Cell of interest centered in the field; 40× oil immersion; bone marrow smear — 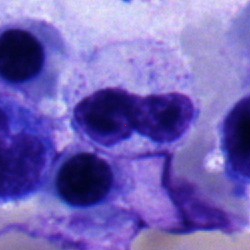
Impression → neutrophil (band).